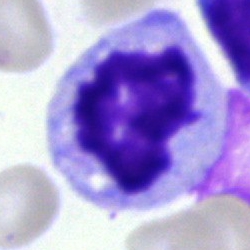

Cell type — unidentifiable cell.